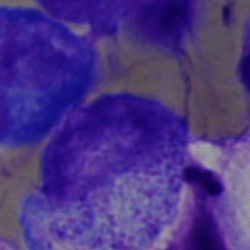Myelocyte.